Bone marrow aspirate smear. May-Grünwald-Giemsa stain — 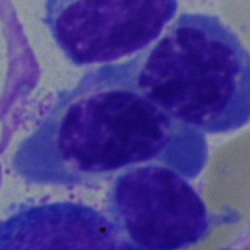

Q: Identify the cell.
A: A nucleated red blood cell.